Bone marrow smear — 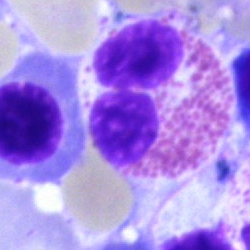 Cell — eosinophil.